Peripheral blood film — 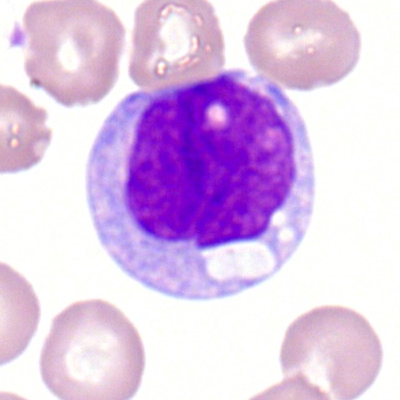Specimen: peripheral blood film.
Cell type: monocyte.
Lineage: myeloid.